Bone marrow smear:
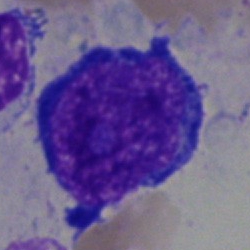A blast.